Bone marrow aspirate smear — 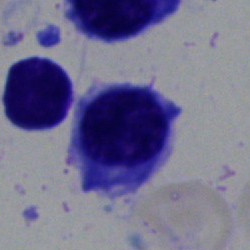

Specimen: bone marrow aspirate smear.
Morphological class: nucleated red blood cell.